Image size 250×250; cell of interest centered in the field; bone marrow aspirate smear: 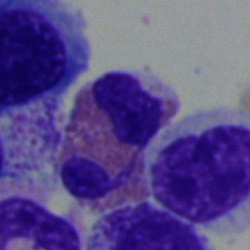

Q: Which cell type is shown here?
A: An eosinophil.